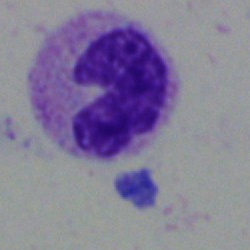Morphology consistent with a band-form neutrophil.